40× oil immersion; bone marrow smear — 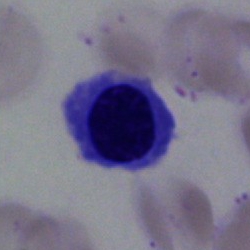
Morphological class = nucleated red blood cell.